Bone marrow aspirate smear: 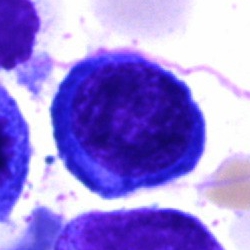 Morphology — erythroblast.